Brightfield microscopy, 40× oil immersion. Bone marrow aspirate smear
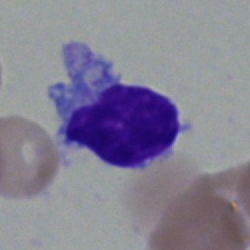 The cell shown is a lymphocyte.